Bone marrow smear.
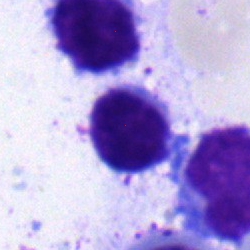Impression — erythroblast.